40× oil immersion · bone marrow aspirate smear
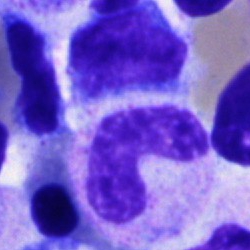Impression — stab cell.